Peripheral blood smear:
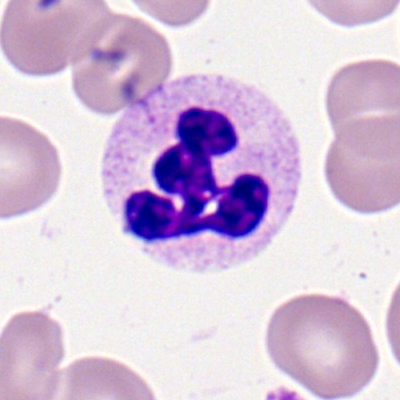
A segmented neutrophil.